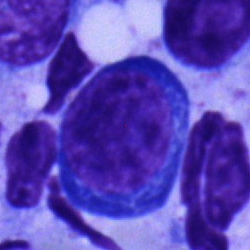
Bone marrow aspirate smear, cell at the center — pronormoblast.